Bone marrow smear. Field centered on one cell — 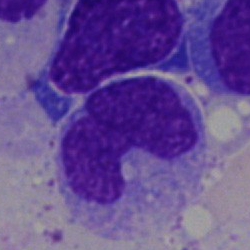Specimen: bone marrow aspirate smear.
Classification: neutrophil (band).